Bone marrow smear: 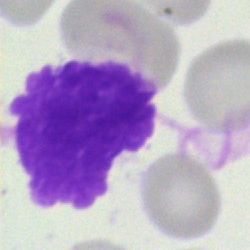
Cell type: basket cell.